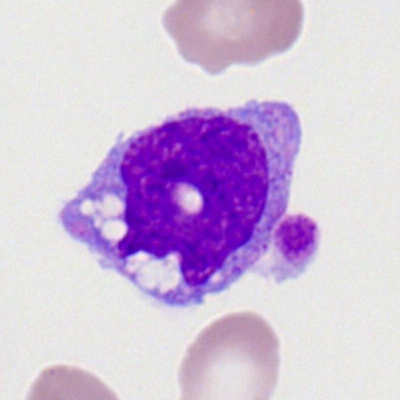{"cell_type": "monocyte"}